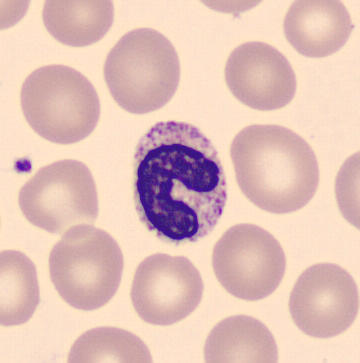 Peripheral blood smear. CellaVision DM96.
Morphology consistent with a stab cell.